100× oil immersion, 14.14 px/µm · field centered on one cell · peripheral blood smear.
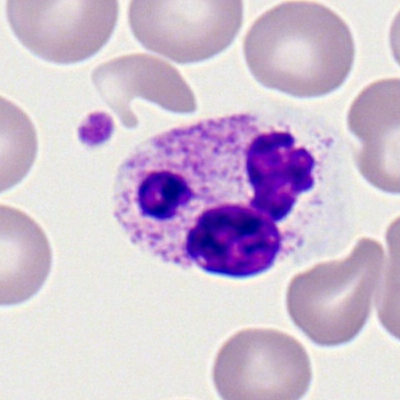 Morphology → polymorphonuclear neutrophil.